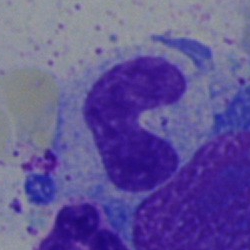

Cell = band-form neutrophil.